Bone marrow smear — 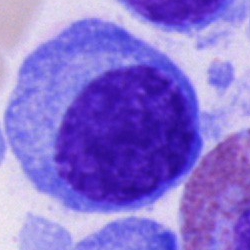Cell at the center identified as a plasmacyte.